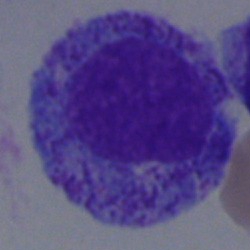

The cell shown is a myelocyte.